Bone marrow aspirate smear; 40× objective, oil immersion: 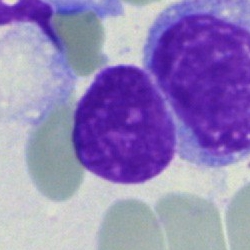
Cell = artifact.